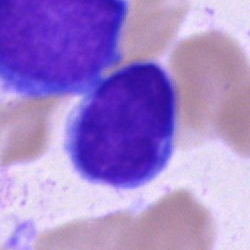

Q: What is shown here?
A: It is a lymphocyte.